Bone marrow aspirate smear: 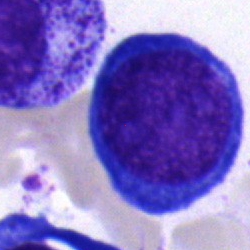 Cell: proerythroblast.